Bone marrow smear — 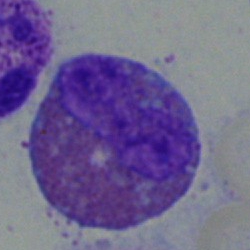

Q: What is shown here?
A: This is an eosinophil.